Bone marrow smear · field centered on one cell · 250×250
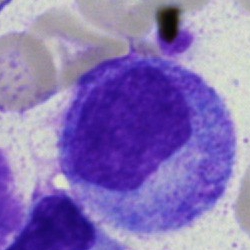

Cell type = myelocyte.